Bone marrow smear:
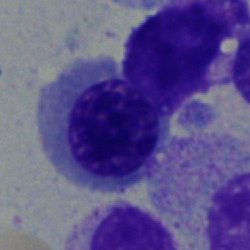
The classification is erythroblast.